Bone marrow aspirate smear:
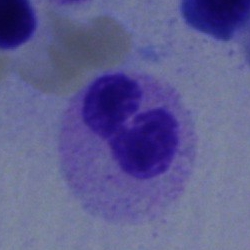Cell at the center identified as a band-form neutrophil.